Bone marrow smear; 250 by 250 pixels:
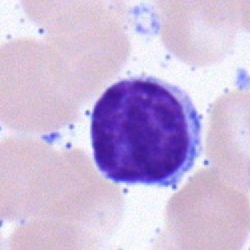 Showing a lymphocyte.